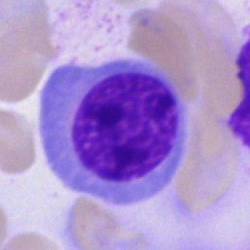

The cell type is nucleated red blood cell.